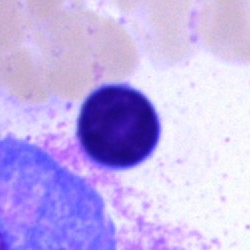 Single-cell crop from a bone marrow smear: lymphocyte.